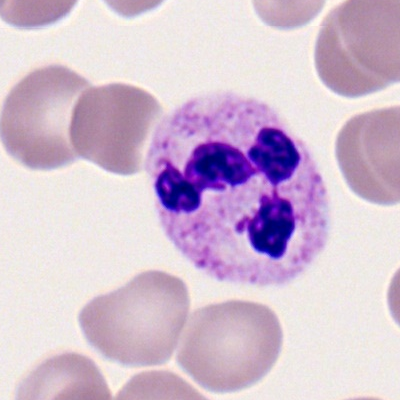

Showing a neutrophil (segmented).